Bone marrow aspirate smear.
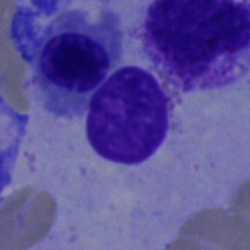 Cell — normoblast.